Field centered on one cell. Bone marrow smear:
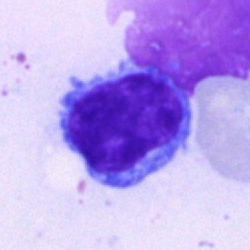 Cell = lymphocyte.